Bone marrow aspirate smear; 250 by 250 pixels
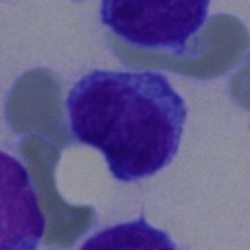

Q: Which cell type is shown here?
A: A lymphocyte.